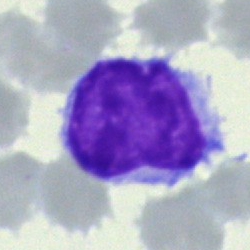 Cell type: lymphocyte.